Peripheral blood film; MGG stain; single-cell crop
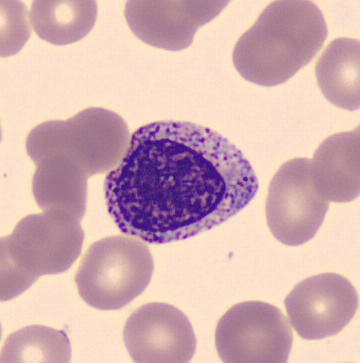 Q: Identify the cell.
A: A myelocyte.